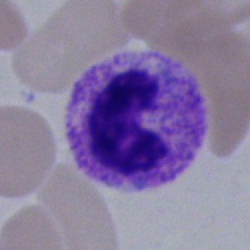

Cell = segmented neutrophil.